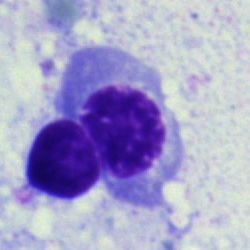
The classification is nucleated red blood cell.